Bone marrow smear: 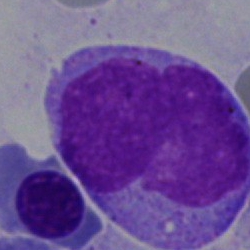

Q: Identify the cell.
A: It is a monocyte.